250×250 px. 40× oil immersion. Bone marrow aspirate smear: 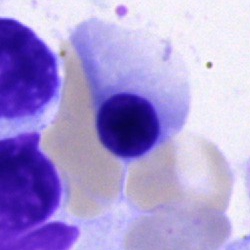This is an erythroblast.